Bone marrow aspirate smear.
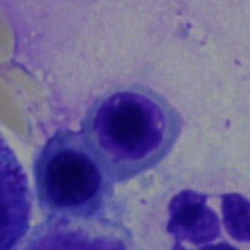Q: What type of cell is this?
A: It is an erythroblast.